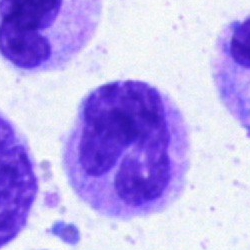 Classification: polymorphonuclear neutrophil.